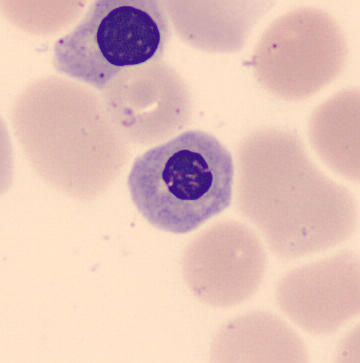
Specimen: peripheral blood film.
Morphological class: nucleated red blood cell.
Lineage: erythroid.